Bone marrow smear:
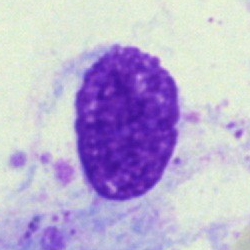 Q: What is shown here?
A: This is an artifact.